Bone marrow aspirate smear.
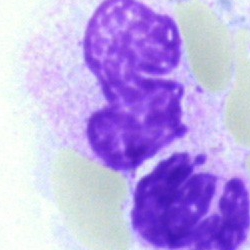
Morphological class — artefact.